Field centered on one cell; May-Grünwald-Giemsa stain; bone marrow aspirate smear — 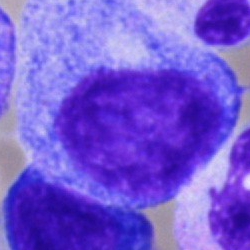 {"cell_type": "promyelocyte", "lineage": "myeloid"}